Bone marrow aspirate smear — 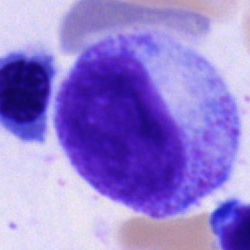Morphological class: progranulocyte.